Peripheral blood film
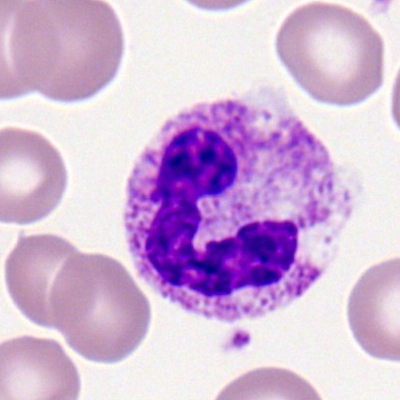
The cell is segmented neutrophil.